Peripheral blood smear — 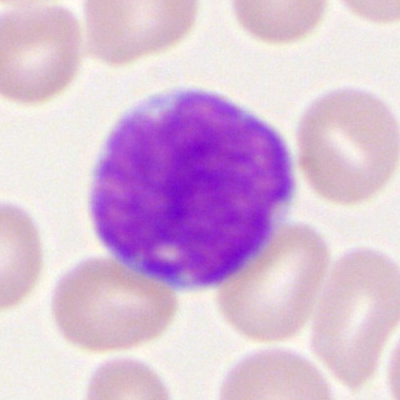Morphological class = myeloid blast.